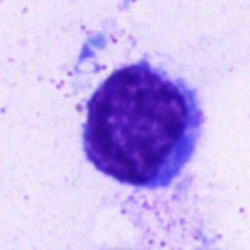
Cell — lymphocyte.